Bone marrow smear: 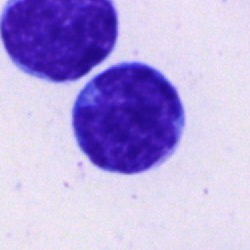
A lymphocyte.